Bone marrow smear
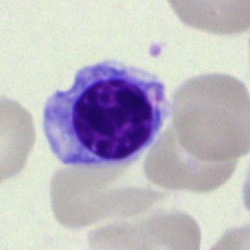

Q: Which cell type is shown here?
A: This is a nucleated red blood cell.